Bone marrow smear · cell of interest centered in the field · 40× objective, oil immersion:
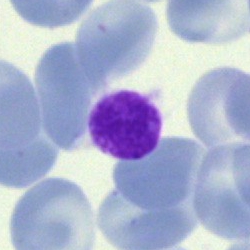

Showing an artefact.